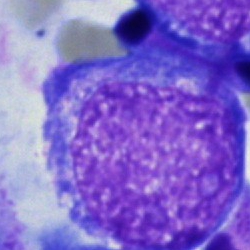
Q: Which cell type is shown here?
A: It is a blast cell.